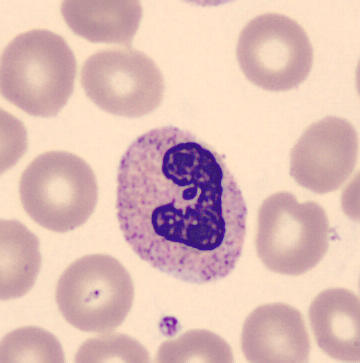{"cell_type": "polymorphonuclear neutrophil", "lineage": "myeloid"}

Image: Peripheral blood film · 360 by 363 pixels · single-cell crop.